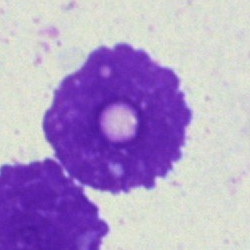
Cell type = artefact.